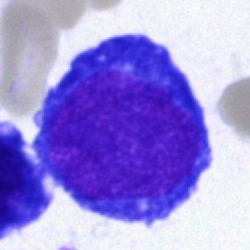

The classification is nucleated red blood cell.